Bone marrow smear.
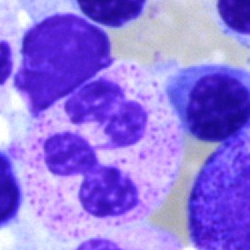
Morphology → polymorphonuclear neutrophil.